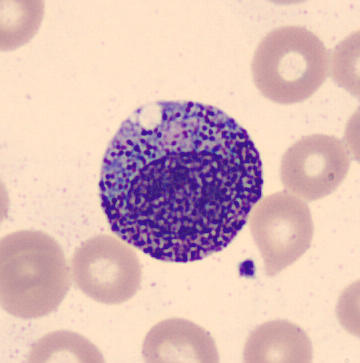

The cell is promyelocyte.
Acquisition: MGG-stained. Peripheral blood smear.